250×250 px · bone marrow aspirate smear:
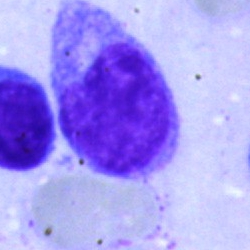Specimen: bone marrow smear.
Cell type: myelocyte.